Bone marrow smear · 40× objective, oil immersion
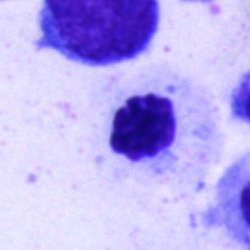
Q: What is the morphological classification of this cell?
A: A nucleated red cell.